Bone marrow aspirate smear; MGG-stained — 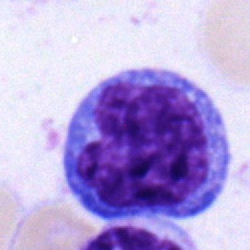{"cell_type": "monocyte", "lineage": "myeloid"}